Bone marrow aspirate smear:
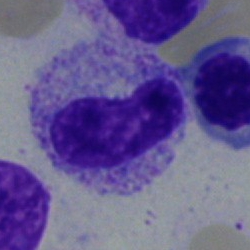 Morphological class = neutrophil (band).